Bone marrow smear. 250 by 250 pixels. May-Grünwald-Giemsa stain:
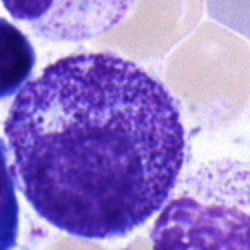The cell shown is a myelocyte.